Bone marrow smear — 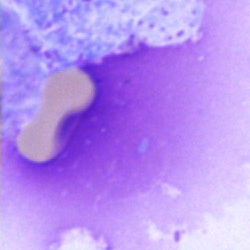 Morphological class = artefact.